Bone marrow aspirate smear — 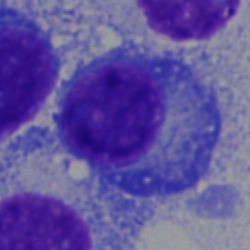
Impression — plasmacyte.